Bone marrow aspirate smear:
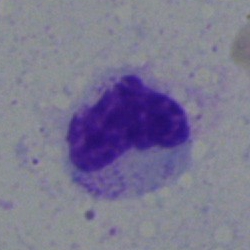

Cell type: metamyelocyte.